Bone marrow aspirate smear. 40× objective, oil immersion. 250 by 250 pixels — 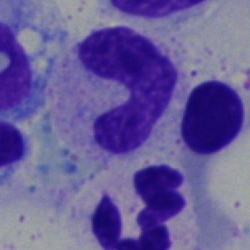
Morphology → band neutrophil.